Bone marrow aspirate smear: 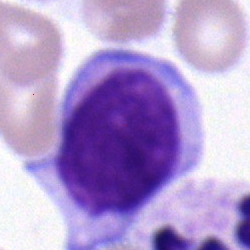
Specimen: bone marrow smear.
Cell: lymphocyte.